Bone marrow aspirate smear:
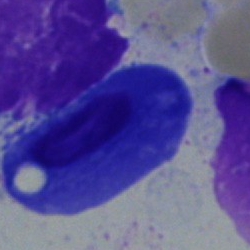This is a plasmacyte.